40× objective, oil immersion. Bone marrow smear. MGG-stained.
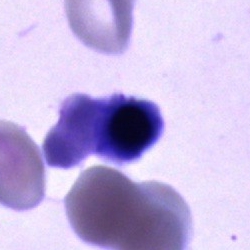 Unidentifiable cell.